Field centered on one cell; bone marrow aspirate smear; 250 by 250 pixels: 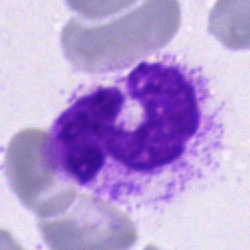 Morphology — neutrophil (segmented).